250 by 250 pixels; bone marrow aspirate smear; 40× oil immersion:
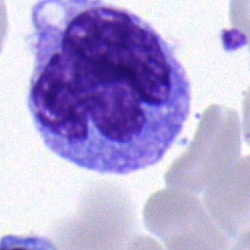
Impression — monocyte.